Bone marrow aspirate smear: 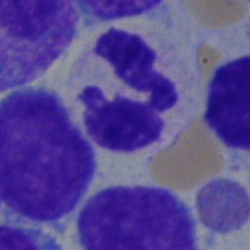 Cell type — segmented neutrophil.